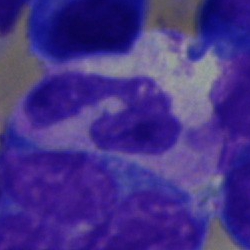 Showing a neutrophil (segmented).